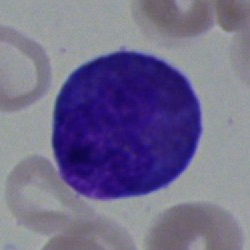
The cell type is progranulocyte.